Bone marrow aspirate smear — 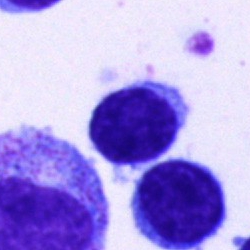 Classification: lymphocyte.